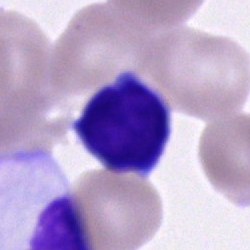

Cell at the center identified as a lymphocyte.